MGG-stained; field centered on one cell; bone marrow aspirate smear: 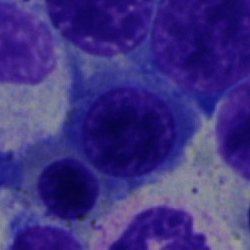Morphology consistent with a nucleated red cell.